Peripheral blood film. Romanowsky stain:
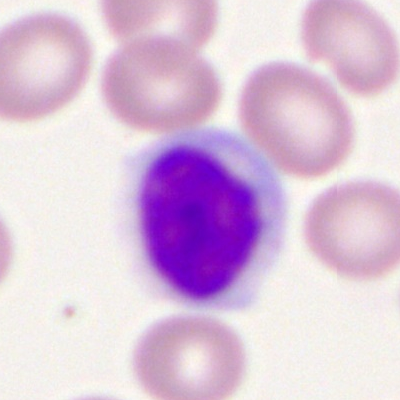

Showing a typical lymphocyte.